250 by 250 pixels; bone marrow smear: 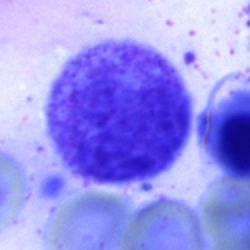 Morphological class: neutrophil (band).